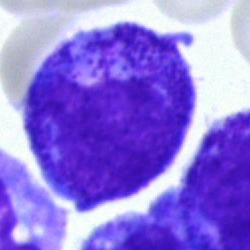

Specimen: bone marrow aspirate smear.
Cell: myelocyte.